Single-cell crop. Brightfield microscopy, 40× oil immersion. Bone marrow smear.
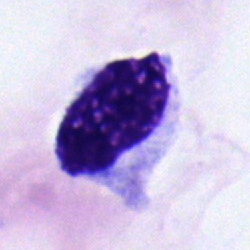
A lymphocyte.